Bone marrow smear:
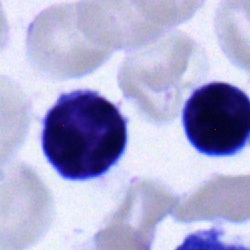
Q: What type of cell is this?
A: Lymphocyte.